Bone marrow smear: 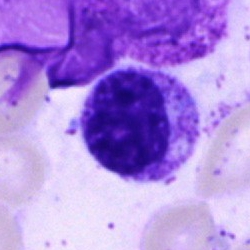 Cell type = myelocyte.